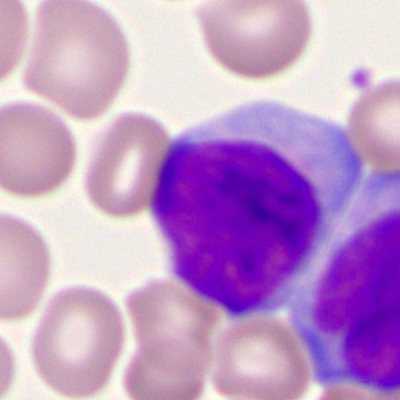This is a myeloid blast.